Bone marrow smear
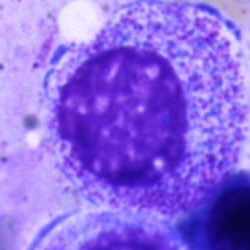
A promyelocyte.